40× oil immersion; MGG-stained; bone marrow aspirate smear
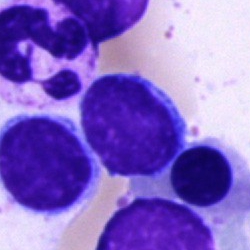
Specimen: bone marrow aspirate smear.
Morphological class: lymphocyte.